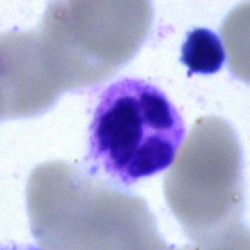

Specimen: bone marrow smear.
Classification: segmented neutrophil.